Bone marrow smear: 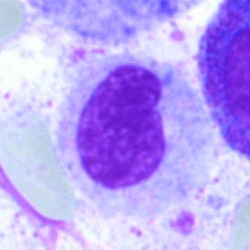

Morphology consistent with an artefact.